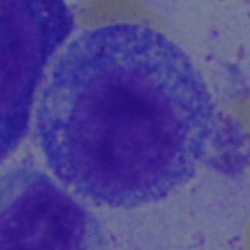 {"cell_type": "promyelocyte"}